May-Grünwald-Giemsa stain · bone marrow aspirate smear
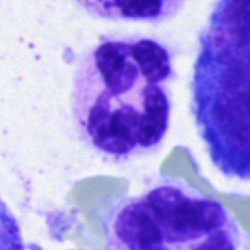
Morphology — polymorphonuclear neutrophil.